Bone marrow aspirate smear: 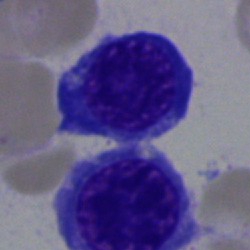
Morphological class: normoblast.